Bone marrow smear · Pappenheim-stained.
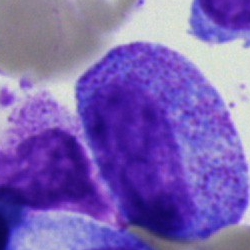

Specimen: bone marrow aspirate smear.
Morphological class: promyelocyte.
Lineage: myeloid.